Bone marrow smear.
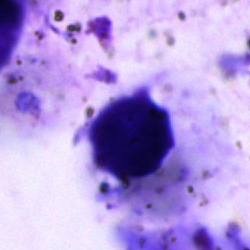
Q: What is shown here?
A: It is an artifact.